Bone marrow smear.
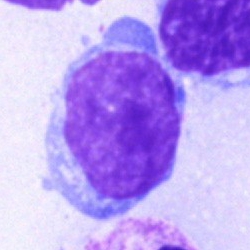 The cell shown is a lymphocyte.